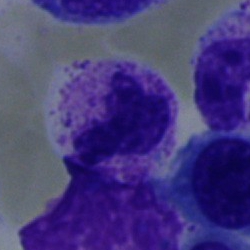
Bone marrow smear showing a polymorphonuclear neutrophil.